250×250 · bone marrow smear · cropped around one cell — 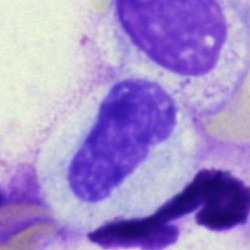

This is a band neutrophil.